250 by 250 pixels. Bone marrow aspirate smear. Brightfield, 40× oil-immersion objective.
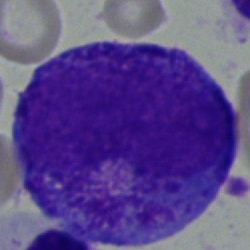
The cell type is promyelocyte.